Field centered on one cell · peripheral blood smear
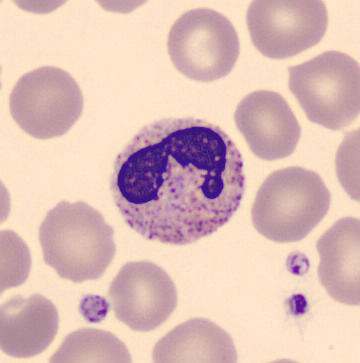
Showing a band neutrophil.